Bone marrow aspirate smear · May-Grünwald-Giemsa/Pappenheim stain · field centered on one cell: 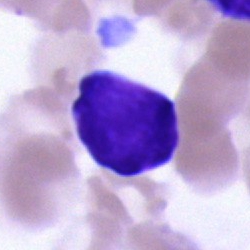Impression → unidentifiable cell.